Bone marrow aspirate smear · May-Grünwald-Giemsa/Pappenheim stain · 250 by 250 pixels.
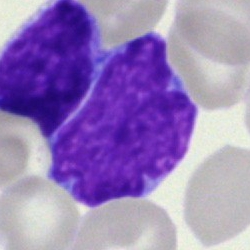 Classification: blast.